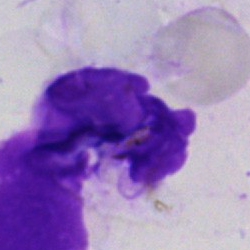
Morphology → artifact.